Bone marrow smear
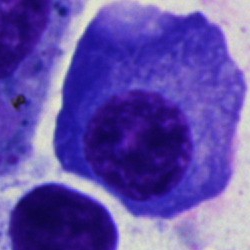
Q: What type of cell is this?
A: This is a plasma cell.